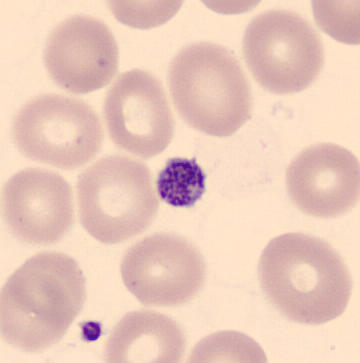

Cell type = thrombocyte.